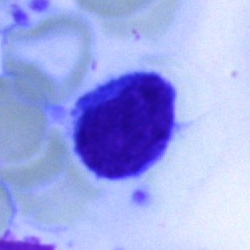 Cell type — lymphocyte.